Bone marrow smear.
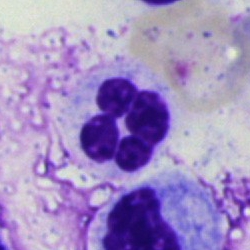

The morphological class is segmented neutrophil.